Bone marrow smear:
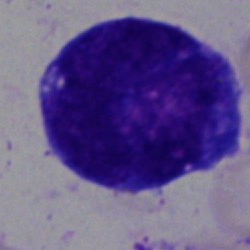

Specimen: bone marrow smear.
Cell type: blast.